Cropped around one cell; bone marrow aspirate smear
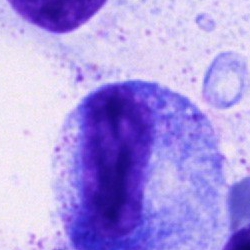Morphology — progranulocyte.